Peripheral blood smear: 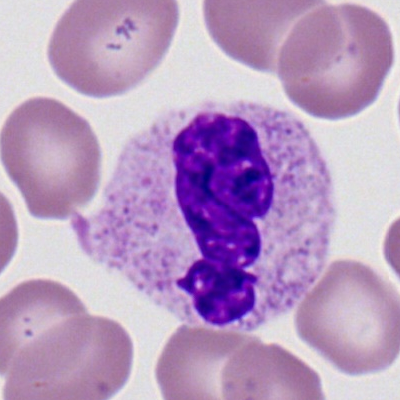
Q: What is shown here?
A: Neutrophil (segmented).